Bone marrow aspirate smear — 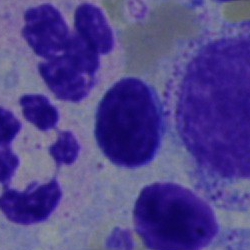Q: What is shown here?
A: A lymphocyte.